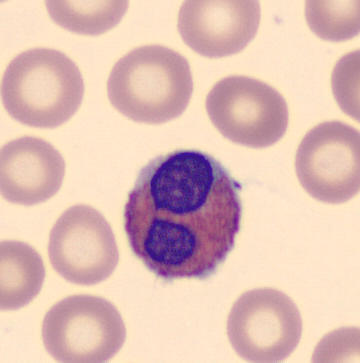
Image: Cell of interest centered in the field; peripheral blood film; MGG-stained. Impression → eosinophilic granulocyte.